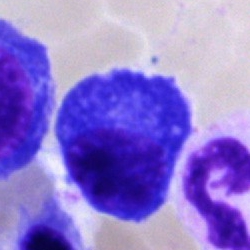
Morphological class — plasma cell.